Bone marrow aspirate smear
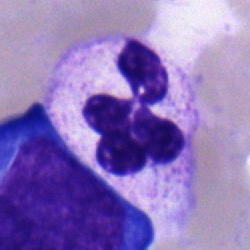 Cell at the center identified as a segmented neutrophil.